Bone marrow aspirate smear.
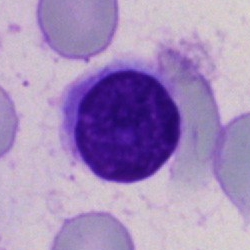Cell type — artefact.